250×250. May-Grünwald-Giemsa/Pappenheim stain. Bone marrow aspirate smear.
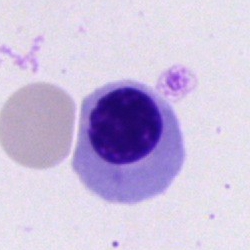
Morphology → normoblast.